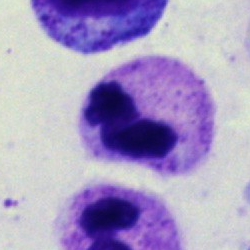

This is a segmented neutrophil.